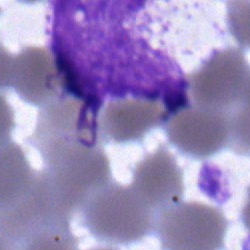
Specimen: bone marrow aspirate smear.
Cell: neutrophil (band).